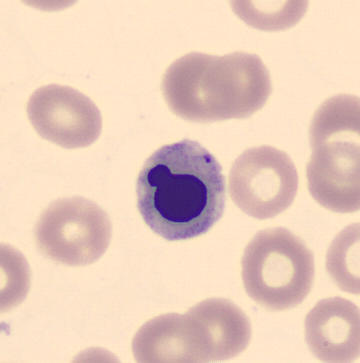 Identified as an erythroblast.

Acquisition: Peripheral blood film · single-cell crop.